Single-cell crop. Bone marrow aspirate smear. May-Grünwald-Giemsa/Pappenheim stain
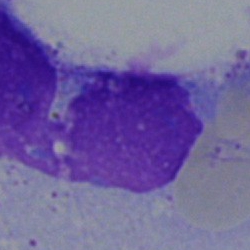

Showing an artefact.